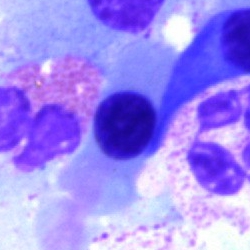

Cell — erythroblast.